Bone marrow smear:
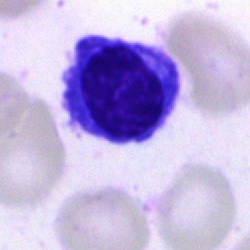
Specimen: bone marrow aspirate smear.
Cell type: lymphocyte.